Romanowsky stain; field centered on one cell; peripheral blood film.
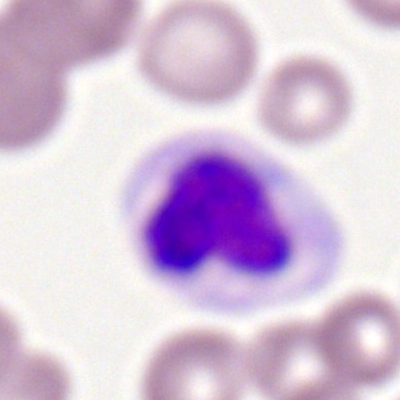Cell at the center identified as a polymorphonuclear neutrophil.